Bone marrow smear: 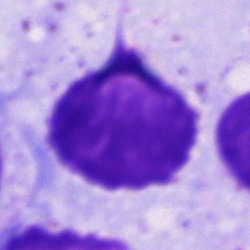
Morphological class = artefact.